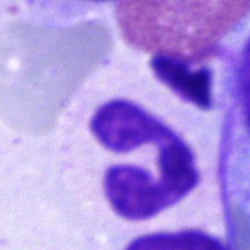 Q: Which cell type is shown here?
A: A polymorphonuclear neutrophil.